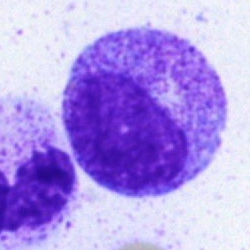
The morphological class is myelocyte.